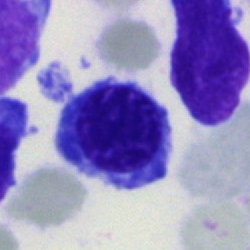

Bone marrow aspirate smear, cell at the center — nucleated red cell.